Bone marrow aspirate smear: 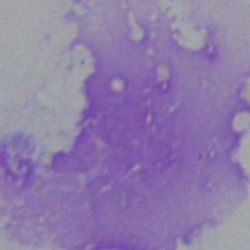
Classification: artefact.